40× oil immersion · bone marrow smear: 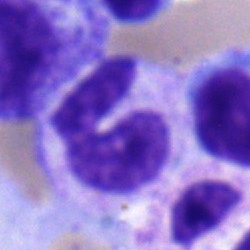
A stab cell.